Bone marrow smear: 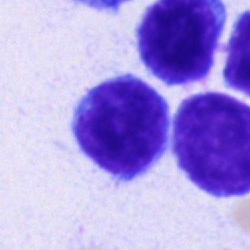

The cell shown is a lymphocyte.